Bone marrow smear — 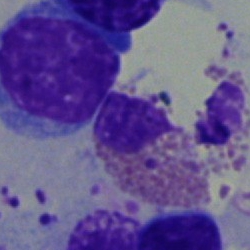Showing an eosinophilic granulocyte.